Bone marrow aspirate smear
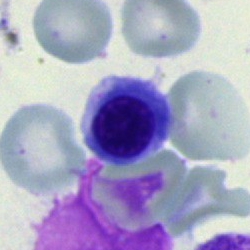 Showing a nucleated red blood cell.